Bone marrow aspirate smear · image size 250×250:
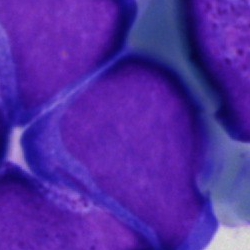

Showing a blast.